Bone marrow aspirate smear:
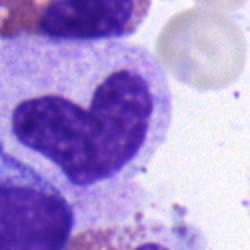
Cell type: band neutrophil.